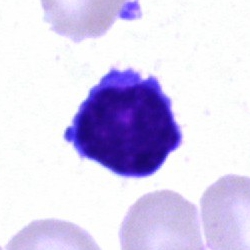

The classification is lymphocyte.